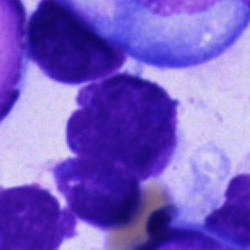
Morphological class = unidentifiable cell.